Bone marrow smear:
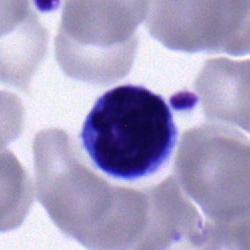 Morphology consistent with a lymphocyte.